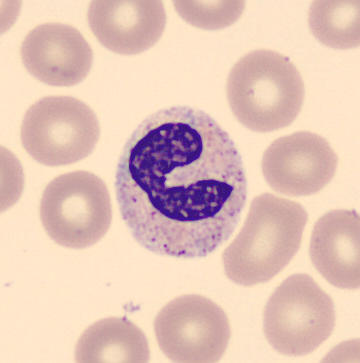

Impression — band-form neutrophil.
Peripheral blood film.